Bone marrow aspirate smear · MGG-stained · 250×250 px — 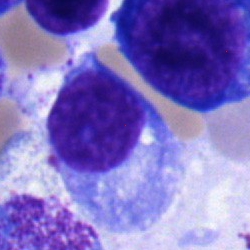
Specimen: bone marrow aspirate smear.
Classification: plasmacyte.
Lineage: lymphoid.